Bone marrow smear.
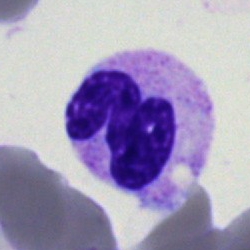 Morphological class: segmented neutrophil.